40× objective, oil immersion · bone marrow smear — 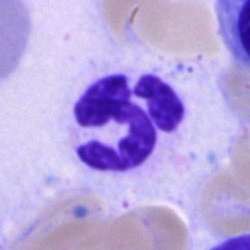 This is a segmented neutrophil.